Bone marrow aspirate smear — 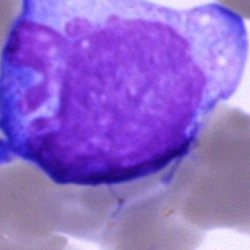

Q: What is shown here?
A: This is a blast.